Bone marrow smear — 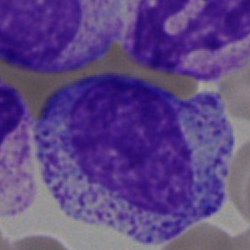
The cell shown is a promyelocyte.